Bone marrow aspirate smear:
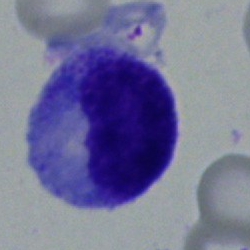

The cell shown is a myelocyte.